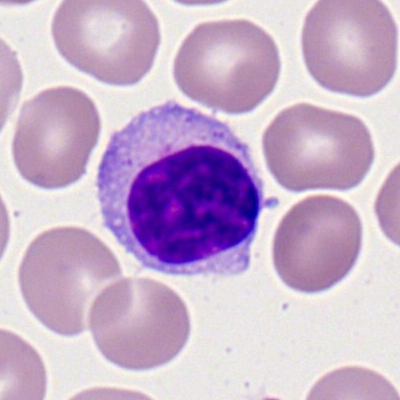Specimen: peripheral blood smear.
Cell type: lymphocyte.
Lineage: lymphoid.